Brightfield, 40× oil-immersion objective. Bone marrow aspirate smear:
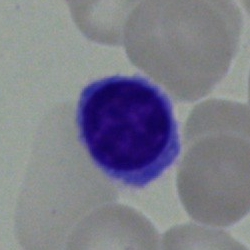Specimen: bone marrow aspirate smear.
Cell type: lymphocyte.
Lineage: lymphoid.